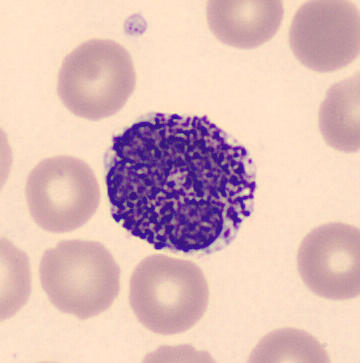360×363. Peripheral blood film. Q: What cell is this?
A: Basophilic granulocyte.